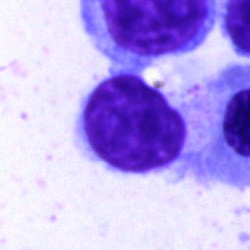

Q: What is the morphological classification of this cell?
A: A lymphocyte.